250×250 px. 40× oil immersion. Bone marrow aspirate smear:
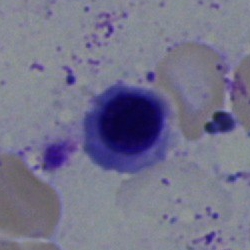

Morphology consistent with a normoblast.